Bone marrow smear.
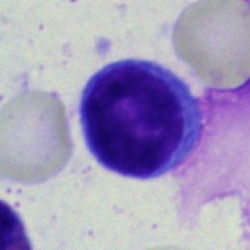 A lymphocyte.